Bone marrow aspirate smear; image size 250×250.
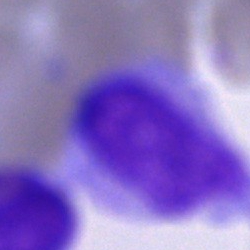
An unidentifiable cell.